Bone marrow aspirate smear:
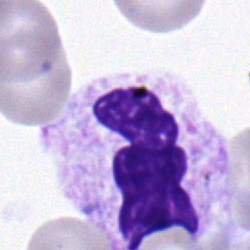

Cell at the center identified as a neutrophil (segmented).